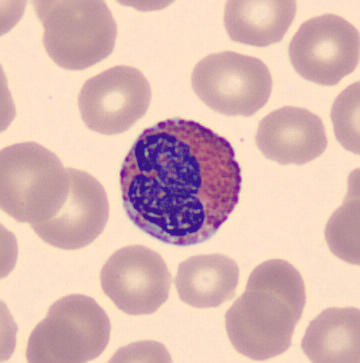Peripheral blood film.
Q: Which cell type is shown here?
A: It is an eosinophilic granulocyte.